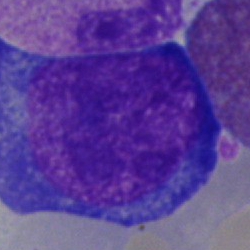Specimen: bone marrow smear.
Cell type: pronormoblast.